Bone marrow aspirate smear. 250×250 px:
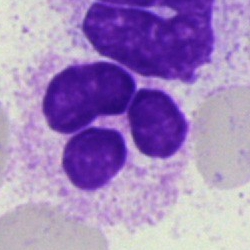 This is an artefact.